MGG-stained; bone marrow aspirate smear: 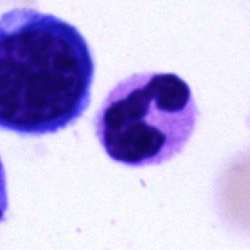

The cell shown is a neutrophil (segmented).